Bone marrow aspirate smear
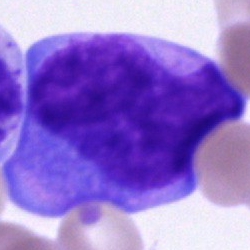

Cell = blast cell.